Bone marrow aspirate smear · 250 by 250 pixels
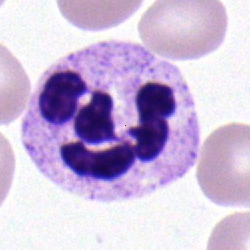
Q: What type of cell is this?
A: Segmented neutrophil.